Bone marrow smear. May-Grünwald-Giemsa/Pappenheim stain.
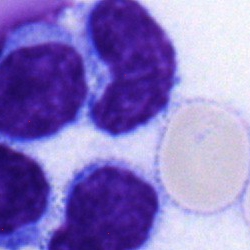 The cell shown is a lymphocyte.